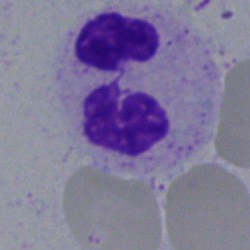Morphological class: neutrophil (segmented).